Bone marrow aspirate smear · brightfield microscopy, 40× oil immersion.
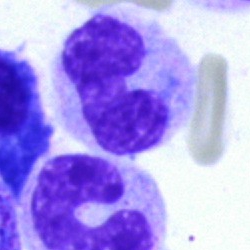
Impression — stab cell.